Bone marrow smear — 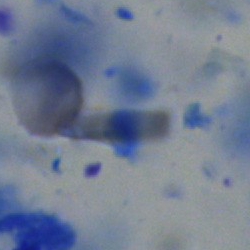
Q: What is shown here?
A: This is an artefact.